Bone marrow smear · cropped around one cell.
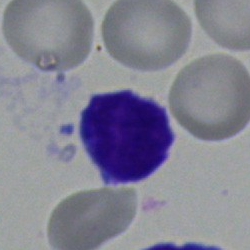

The classification is lymphocyte.